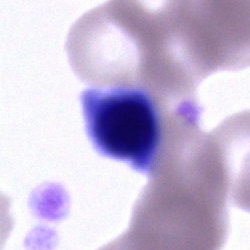An unidentifiable cell on a bone marrow smear.